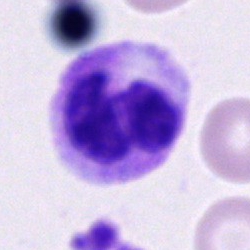Showing a neutrophil (segmented).